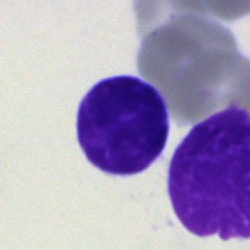
Q: Which cell type is shown here?
A: Lymphocyte.